Bone marrow smear · field centered on one cell · 250×250 px: 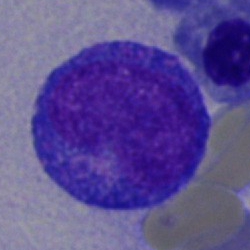 A progranulocyte.